40× oil immersion · bone marrow smear · image size 250×250
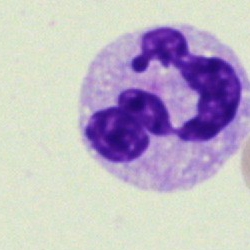

The cell shown is a polymorphonuclear neutrophil.